May-Grünwald-Giemsa/Pappenheim stain. Bone marrow aspirate smear
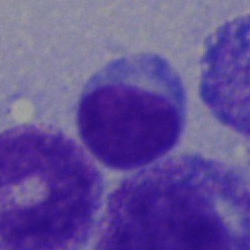{"cell_type": "lymphocyte", "lineage": "lymphoid"}